Bone marrow smear:
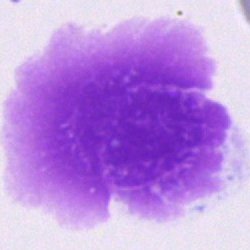 Showing an artefact.